Bone marrow smear; cropped around one cell; 40× oil immersion:
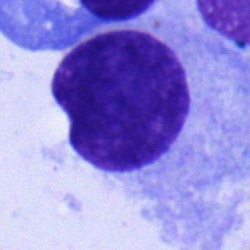
Cell type — plasmacyte.